Bone marrow smear
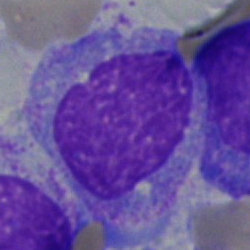 Classification: monocyte.